Bone marrow smear; single-cell crop.
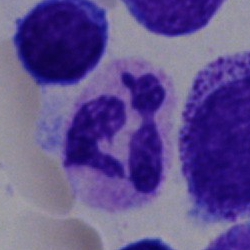 Cell — neutrophil (segmented).